Bone marrow aspirate smear · Pappenheim-stained.
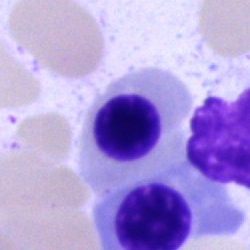 Q: What is the morphological classification of this cell?
A: It is an erythroblast.